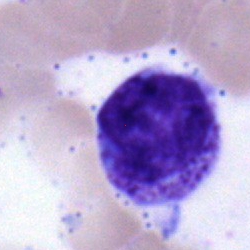
{"cell_type": "myelocyte", "lineage": "myeloid"}